Bone marrow aspirate smear · 250×250
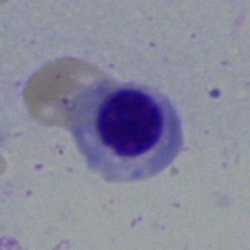

Cell type — erythroblast.